Bone marrow aspirate smear
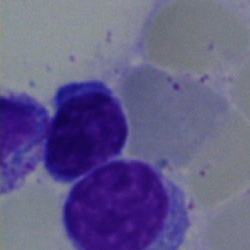Cell: lymphocyte.